Single-cell crop. May-Grünwald-Giemsa/Pappenheim stain. Bone marrow aspirate smear: 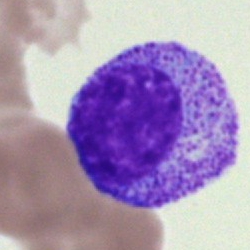Q: What type of cell is this?
A: It is a myelocyte.